Cropped around one cell · peripheral blood smear — 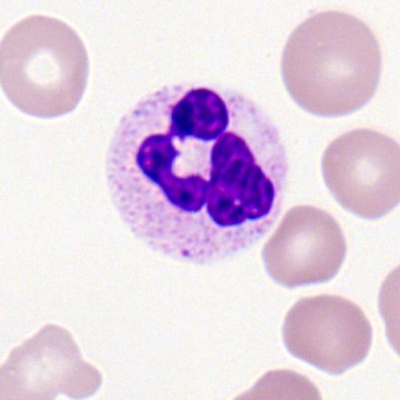

Showing a polymorphonuclear neutrophil.